Bone marrow smear — 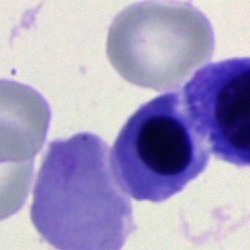

Specimen: bone marrow aspirate smear.
Cell: normoblast.